Bone marrow smear. MGG-stained.
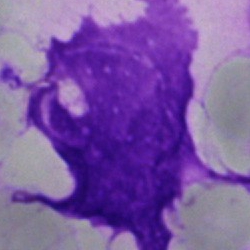

The cell is artifact.